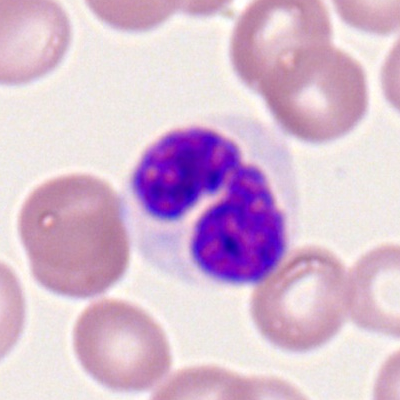

Cell type: segmented neutrophil.